Bone marrow smear.
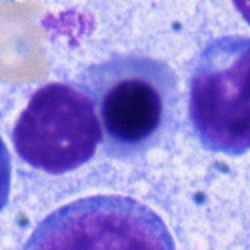
This is an erythroblast.